Cell of interest centered in the field. Bone marrow aspirate smear.
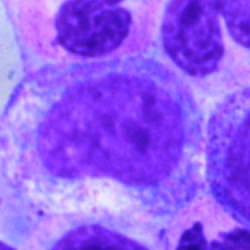
The cell is progranulocyte.